Bone marrow aspirate smear — 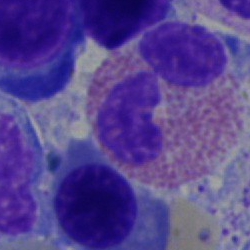 Cell at the center identified as an eosinophil.